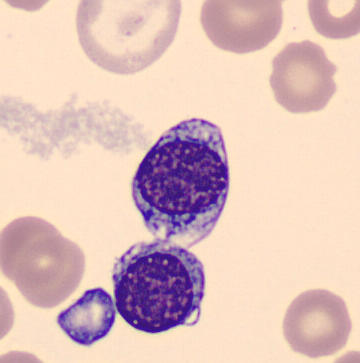 {"cell_type": "nucleated red cell", "lineage": "erythroid"}
Preparation: Peripheral blood smear.